Peripheral blood smear
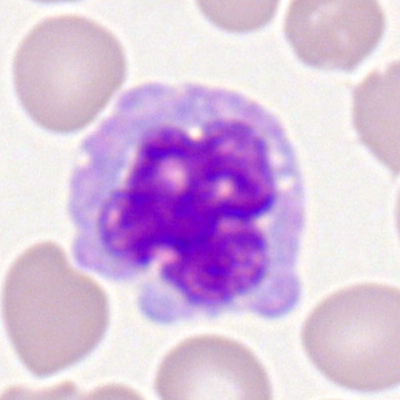 The cell shown is a monocyte.